May-Grünwald-Giemsa/Pappenheim stain · bone marrow aspirate smear · image size 250×250: 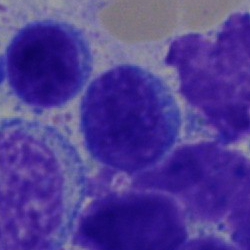
The cell shown is a lymphocyte.